250×250. Bone marrow aspirate smear. Brightfield microscopy, 40× oil immersion.
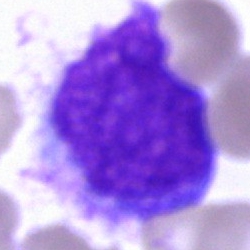Cell = unidentifiable cell.